Bone marrow smear
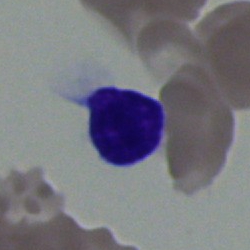

{"cell_type": "lymphocyte", "lineage": "lymphoid"}